May-Grünwald-Giemsa stain; bone marrow smear
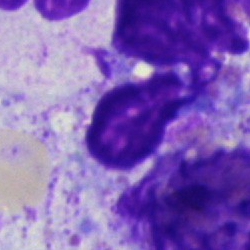Morphology consistent with an artefact.